Peripheral blood film
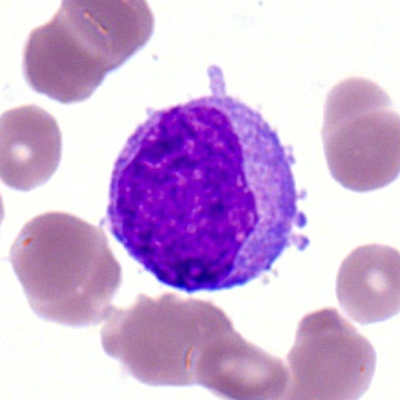
Morphology → typical lymphocyte.